250×250 px. Cropped around one cell. Bone marrow smear — 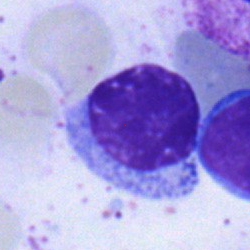A lymphocyte.